Romanowsky stain. Peripheral blood film. Cropped around one cell — 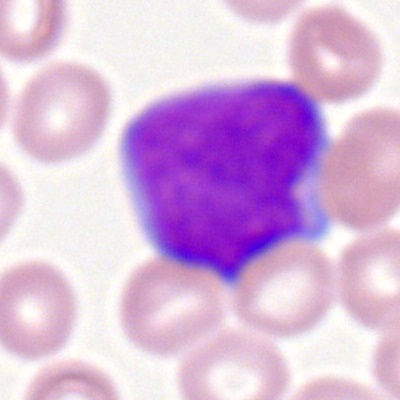 Q: What is shown here?
A: This is a myeloid blast.